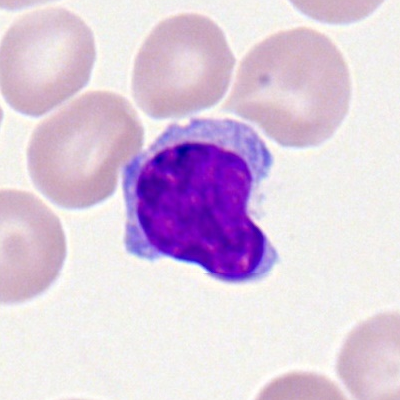
Showing a lymphocyte.